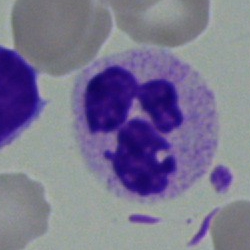 Specimen: bone marrow smear.
Cell type: polymorphonuclear neutrophil.